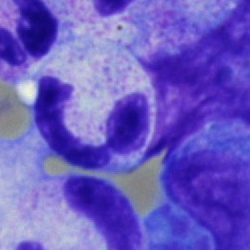
Impression — neutrophil (segmented).